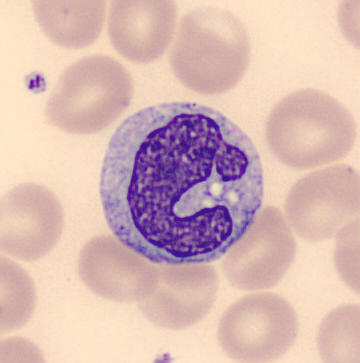 A monocyte.
Preparation: Peripheral blood smear · MGG-stained.